Bone marrow aspirate smear — 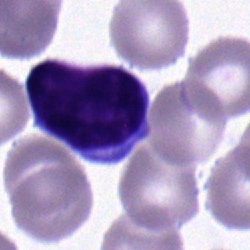
Cell at the center identified as a lymphocyte.